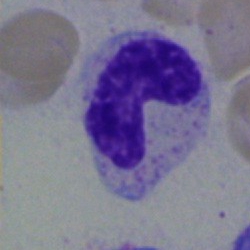 This is a neutrophil (band).